Single-cell crop. 100× oil immersion. Peripheral blood film: 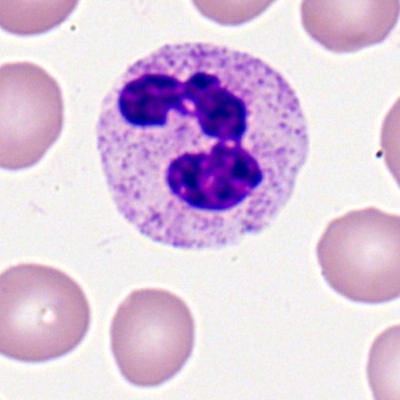

Morphology — polymorphonuclear neutrophil.